250 by 250 pixels. Pappenheim-stained. Bone marrow aspirate smear: 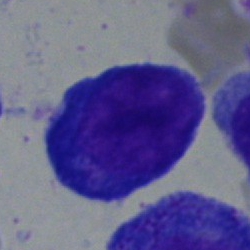This is a pronormoblast.